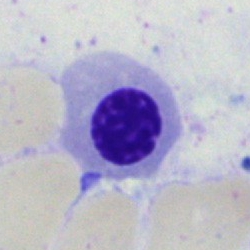
Morphology → erythroblast.